250 by 250 pixels; bone marrow aspirate smear; brightfield microscopy, 40× oil immersion.
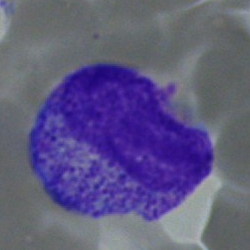 Cell at the center identified as a myelocyte.